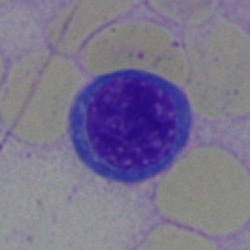 Morphological class: normoblast.